Bone marrow aspirate smear; 250×250 px: 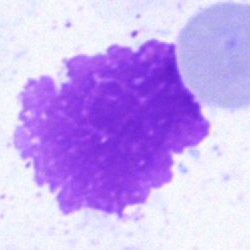

{"cell_type": "artefact"}